Bone marrow aspirate smear:
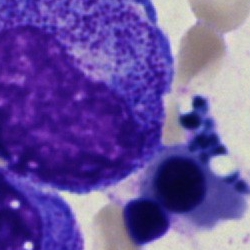

Cell = promyelocyte.